Bone marrow smear — 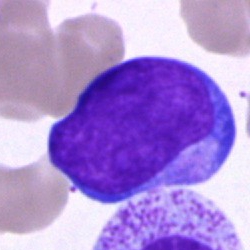Morphological class: blast.